Bone marrow smear
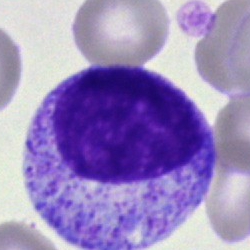This is a myelocyte.